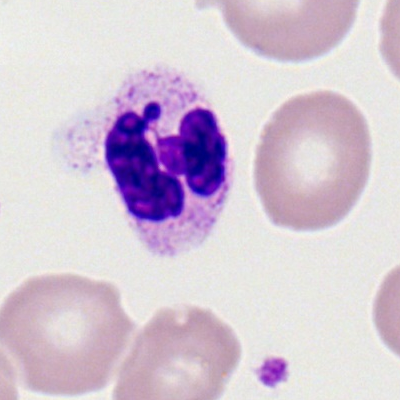Q: What type of cell is this?
A: A polymorphonuclear neutrophil.